Field centered on one cell. Bone marrow smear. 250×250 px
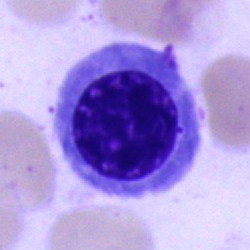 Impression — nucleated red cell.